Bone marrow smear. Brightfield, 40× oil-immersion objective.
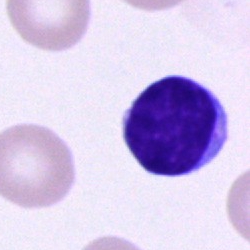
A lymphocyte.